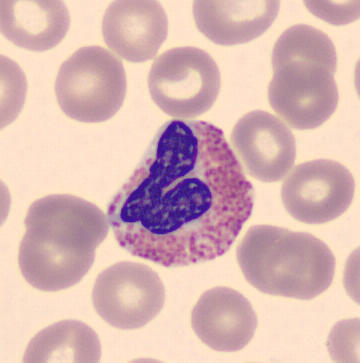
Specimen: peripheral blood smear.
Morphological class: eosinophil.
Lineage: myeloid.